Bone marrow aspirate smear: 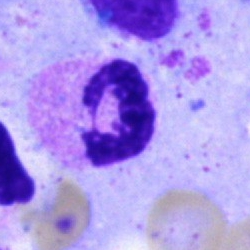 Morphological class: polymorphonuclear neutrophil.